Peripheral blood film
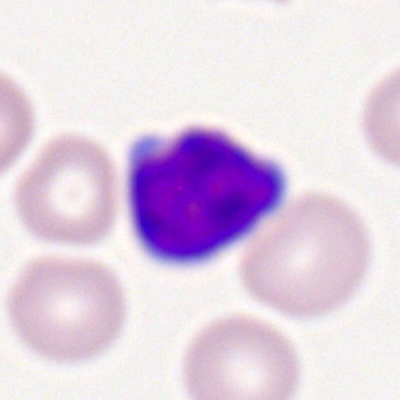
Morphological class = lymphocyte.